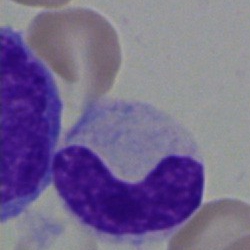
Cell = neutrophil (band).